Bone marrow aspirate smear; 40× objective, oil immersion; 250 by 250 pixels:
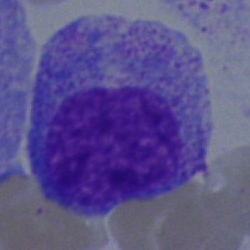 Morphology consistent with a progranulocyte.